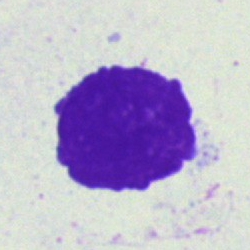 Showing an artifact.